Bone marrow smear: 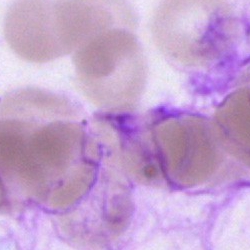

Artifact.